Bone marrow aspirate smear. Single-cell crop
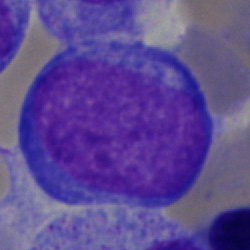Q: What cell is this?
A: A proerythroblast.